Image size 250×250; bone marrow aspirate smear: 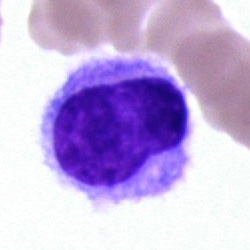 Showing a hairy cell.